Bone marrow aspirate smear · single-cell crop: 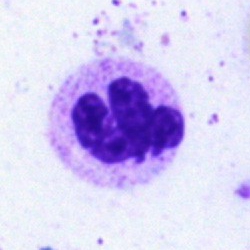
Cell type — neutrophil (segmented).